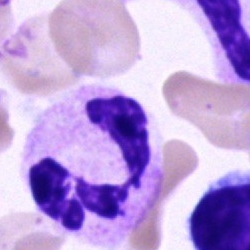Bone marrow aspirate smear, cell at the center — segmented neutrophil.